Bone marrow smear:
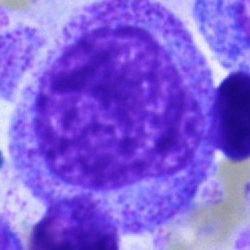 Morphological class — progranulocyte.